Bone marrow smear — 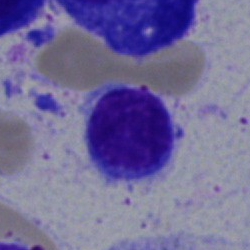Impression — lymphocyte.